Bone marrow smear: 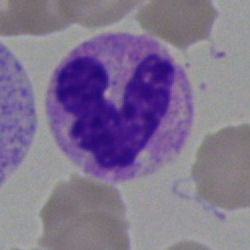

Cell type = neutrophil (segmented).